Bone marrow smear:
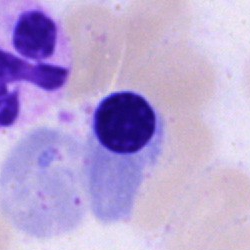{"cell_type": "erythroblast", "lineage": "erythroid"}